Cropped around one cell · bone marrow aspirate smear · 40× objective, oil immersion: 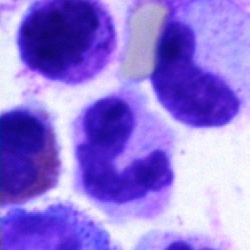

Q: What type of cell is this?
A: This is a segmented neutrophil.